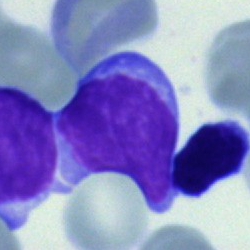

Bone marrow smear showing a lymphocyte.